Bone marrow smear:
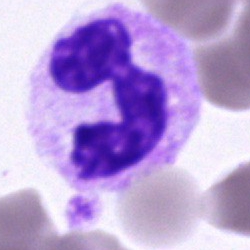
{"cell_type": "segmented neutrophil"}